Peripheral blood film: 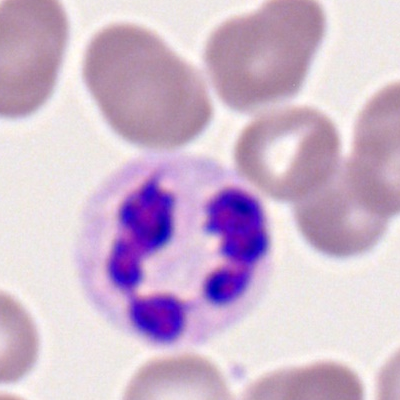Classification: neutrophil (segmented).